Bone marrow aspirate smear — 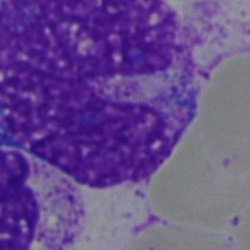 Cell = artefact.